Bone marrow smear; brightfield, 40× oil-immersion objective
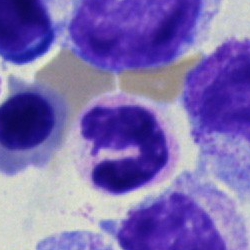Morphological class = segmented neutrophil.